Bone marrow aspirate smear.
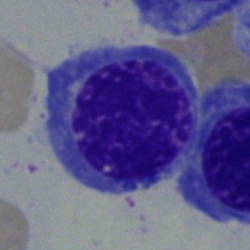 Showing a nucleated red cell.